Bone marrow aspirate smear; Pappenheim-stained
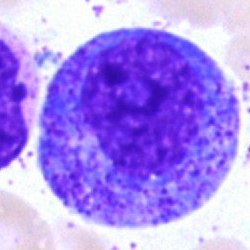

Morphology — progranulocyte.